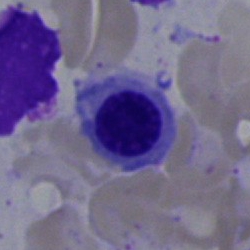 Morphology — nucleated red blood cell.